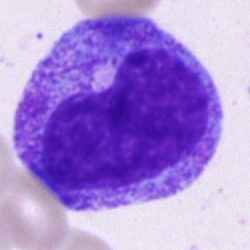

The classification is progranulocyte.